Peripheral blood film · MGG stain: 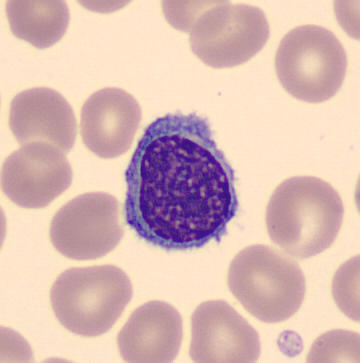 {"cell_type": "lymphocyte"}